Bone marrow aspirate smear. 40× objective, oil immersion.
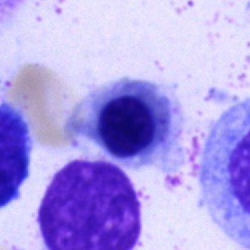The cell type is normoblast.